Field centered on one cell; bone marrow aspirate smear; MGG-stained:
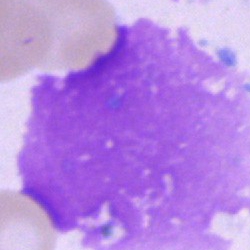Classification = artefact.